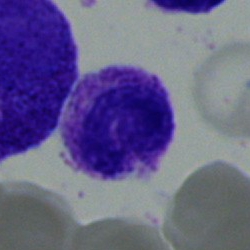
Specimen: bone marrow aspirate smear.
Cell type: segmented neutrophil.
Lineage: myeloid.